Bone marrow smear
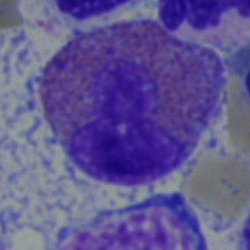

Morphology — eosinophil.